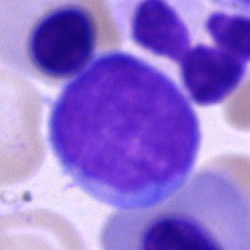 Q: What type of cell is this?
A: It is a blast cell.